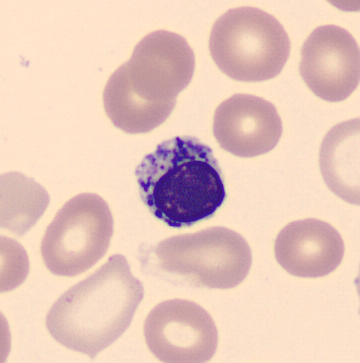
Peripheral blood smear; 360×363 px.
Q: Which cell type is shown here?
A: It is a nucleated red blood cell.